40× objective, oil immersion; bone marrow smear — 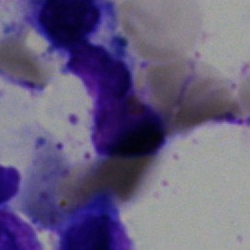Morphology consistent with an artifact.